Bone marrow aspirate smear; single-cell crop:
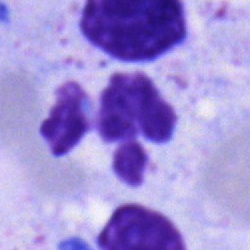
Cell: polymorphonuclear neutrophil.